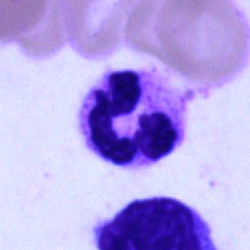
Single-cell crop from a bone marrow smear: segmented neutrophil.